Bone marrow smear: 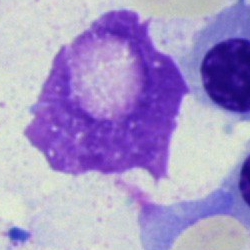

Impression → artifact.